Peripheral blood smear. Romanowsky stain
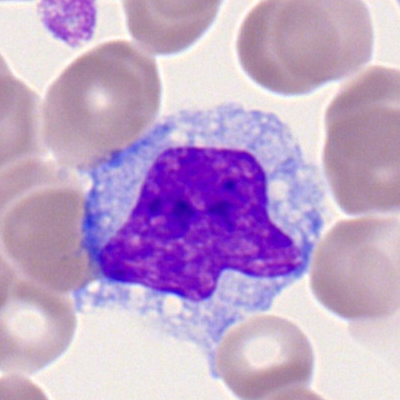 Specimen: peripheral blood film.
Cell: monocyte.
Lineage: myeloid.